May-Grünwald-Giemsa/Pappenheim stain · bone marrow smear:
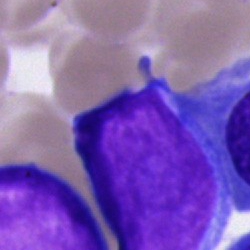
Showing a blast.